250×250 px; 40× oil immersion; bone marrow smear:
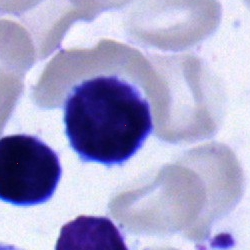

A lymphocyte.